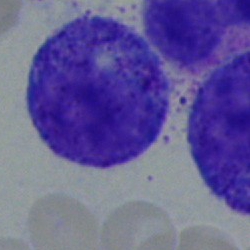Specimen: bone marrow smear.
Classification: myelocyte.
Lineage: myeloid.